Bone marrow aspirate smear: 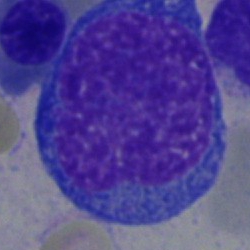Morphological class — progranulocyte.